Bone marrow aspirate smear. Cropped around one cell
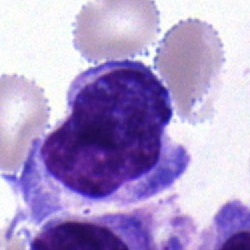
Cell at the center identified as a lymphocyte.